Bone marrow aspirate smear.
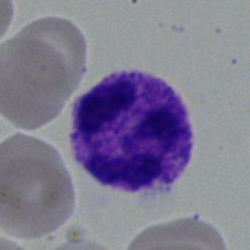

Morphological class = polymorphonuclear neutrophil.